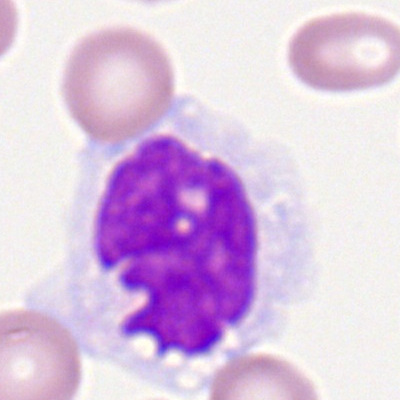
Morphology consistent with a monocyte.